Field centered on one cell. Bone marrow aspirate smear: 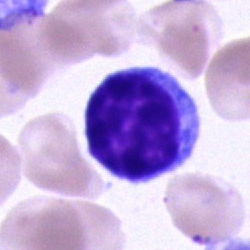

{"cell_type": "lymphocyte", "lineage": "lymphoid"}